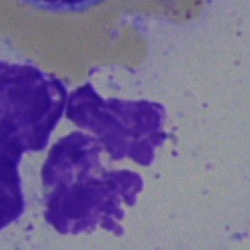 Cell type — artifact.